Peripheral blood smear
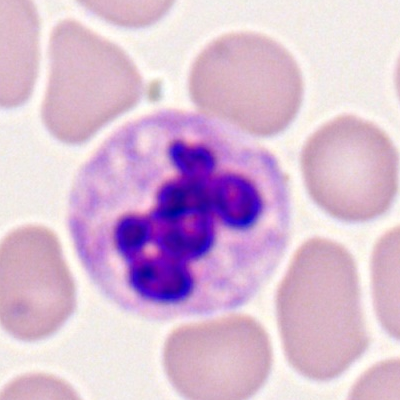Cell type: segmented neutrophil.